400×400 px · peripheral blood smear — 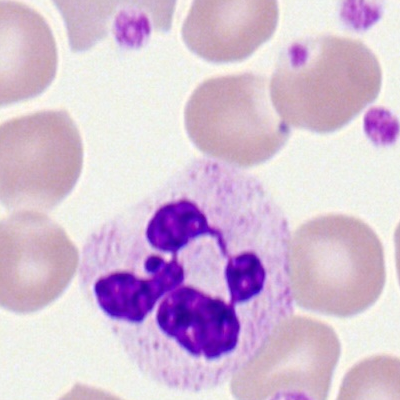This is a neutrophil (segmented).